Bone marrow smear:
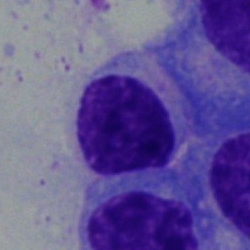

This is a plasma cell.